Brightfield, 40× oil-immersion objective. Bone marrow aspirate smear: 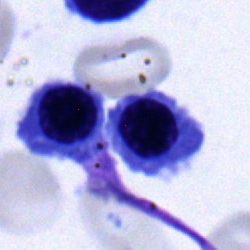Nucleated red cell.